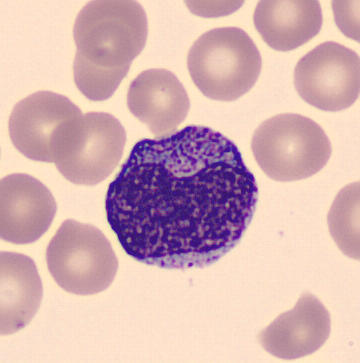

Cell = myelocyte.